Bone marrow smear:
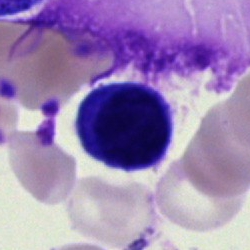

Morphological class — lymphocyte.